Bone marrow aspirate smear; 40× objective, oil immersion; May-Grünwald-Giemsa stain:
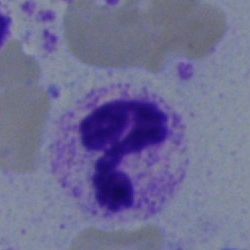

Showing a segmented neutrophil.